Bone marrow aspirate smear:
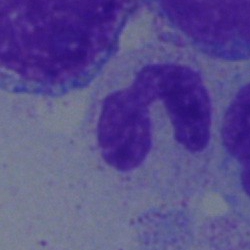
Specimen: bone marrow aspirate smear.
Classification: neutrophil (band).
Lineage: myeloid.